Bone marrow aspirate smear.
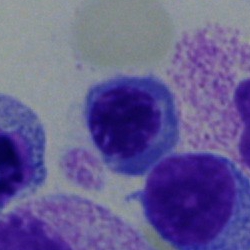

This is a normoblast.